Bone marrow aspirate smear. 250×250 px:
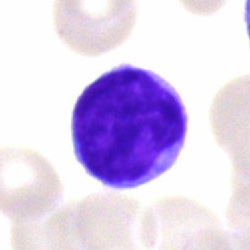

This is a lymphocyte.